Peripheral blood film — 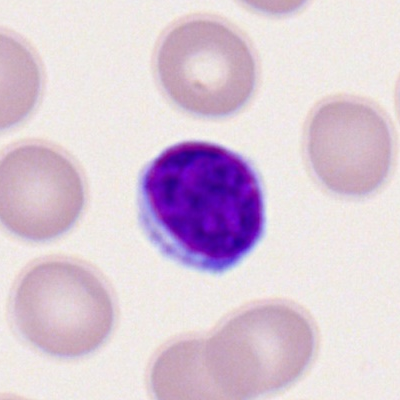
{"cell_type": "typical lymphocyte"}